Bone marrow aspirate smear · 40× objective, oil immersion
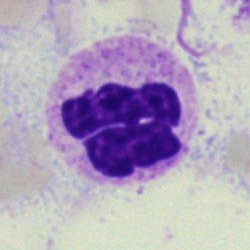
Cell = segmented neutrophil.